Bone marrow smear
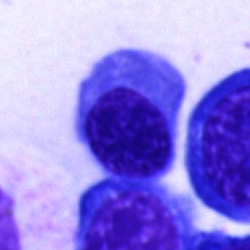Impression → erythroblast.